Peripheral blood film: 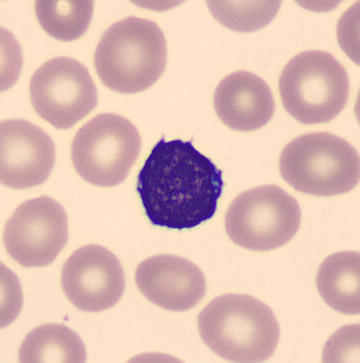
Impression → lymphocyte.